Bone marrow smear · image size 250×250 — 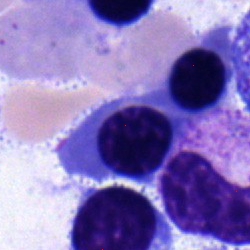

Specimen: bone marrow aspirate smear.
Cell type: nucleated red cell.